Bone marrow smear.
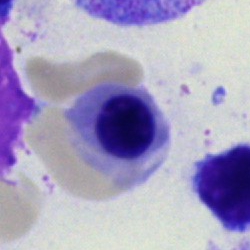

Specimen: bone marrow smear.
Cell: nucleated red cell.